Bone marrow smear — 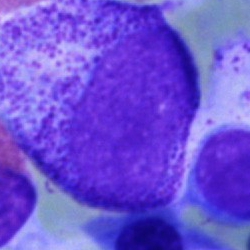
Morphological class = myelocyte.